Imaged on a CellaVision DM96 analyser · peripheral blood film · field centered on one cell.
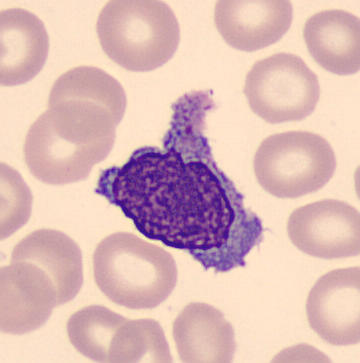Morphology consistent with a monocyte.